Bone marrow aspirate smear
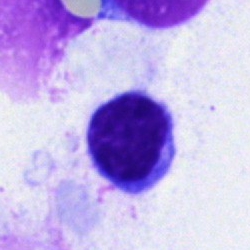

Q: What cell is this?
A: It is a lymphocyte.